Bone marrow smear
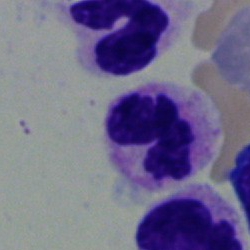

Showing a neutrophil (segmented).